Bone marrow smear — 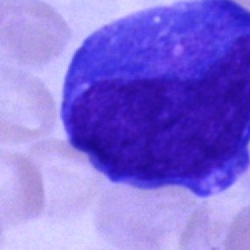 Cell: blast.